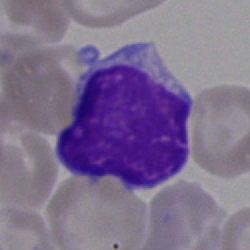Impression — lymphocyte.